Bone marrow smear
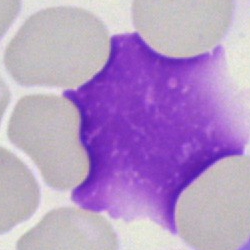Classification: artefact.